Peripheral blood smear:
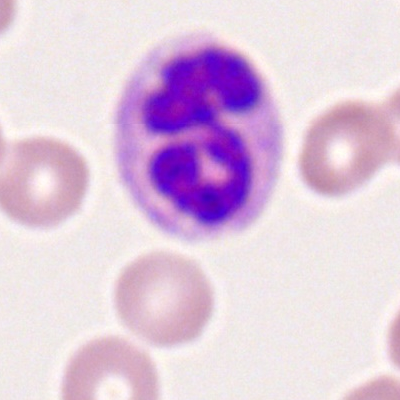Cell at the center identified as a polymorphonuclear neutrophil.